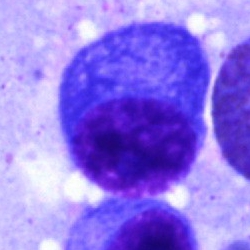

Q: What type of cell is this?
A: A plasma cell.